Peripheral blood film
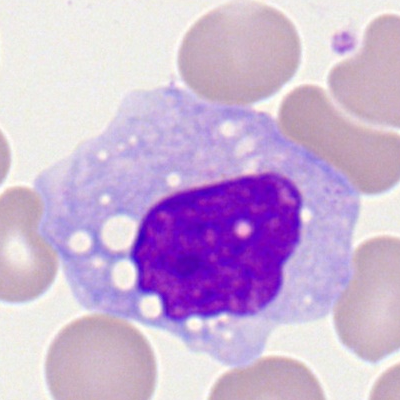 A monocyte.